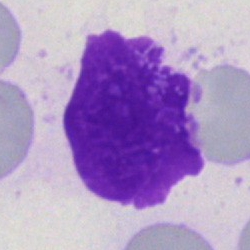 Specimen: bone marrow aspirate smear.
Morphological class: artefact.